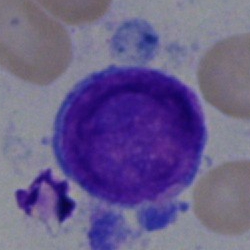 Q: Which cell type is shown here?
A: A blast cell.